Bone marrow smear · May-Grünwald-Giemsa/Pappenheim stain:
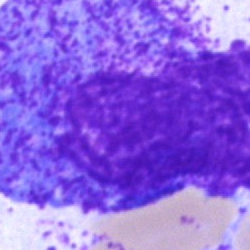Promyelocyte.